Bone marrow smear:
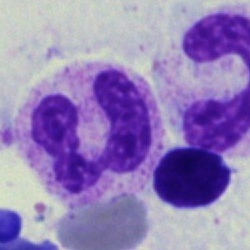 Q: What is the morphological classification of this cell?
A: It is a polymorphonuclear neutrophil.